Bone marrow smear: 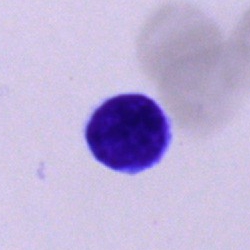
Cell type = lymphocyte.